Bone marrow aspirate smear:
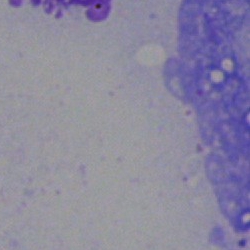

Impression → artefact.